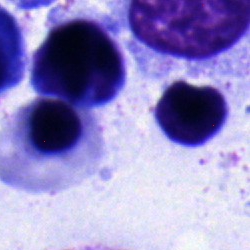

Q: What is the morphological classification of this cell?
A: This is a lymphocyte.